Bone marrow aspirate smear · brightfield, 40× oil-immersion objective:
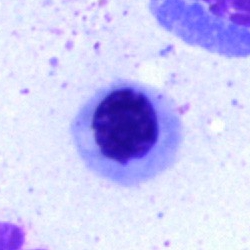
Q: Which cell type is shown here?
A: It is a normoblast.